Single-cell crop. Bone marrow smear:
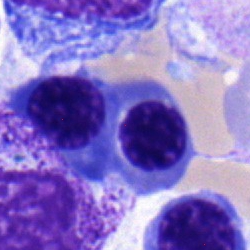Cell at the center identified as a normoblast.